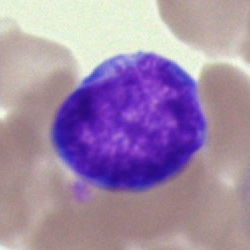Q: What type of cell is this?
A: This is a blast cell.